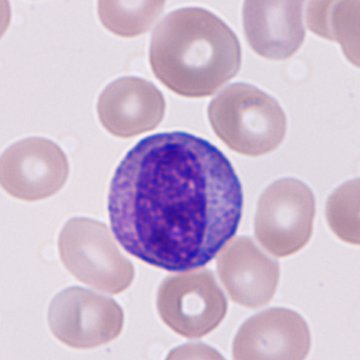
Specimen: peripheral blood smear.
Cell: immature granulocyte.
Lineage: myeloid.